Brightfield microscopy, 40× oil immersion; bone marrow smear: 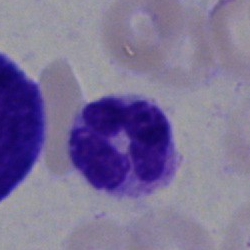 Showing a polymorphonuclear neutrophil.